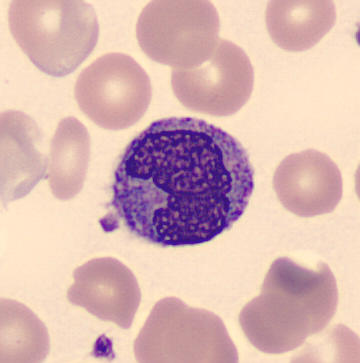 Q: What cell is this?
A: Monocyte.